Bone marrow smear · May-Grünwald-Giemsa/Pappenheim stain:
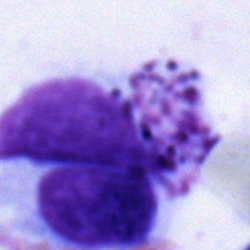Morphology → basophilic granulocyte.